Bone marrow aspirate smear.
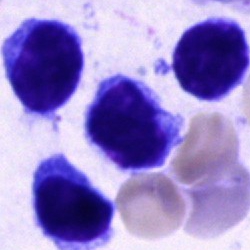
A lymphocyte.